Peripheral blood film · 100× oil immersion, 14.14 px/µm · Romanowsky stain — 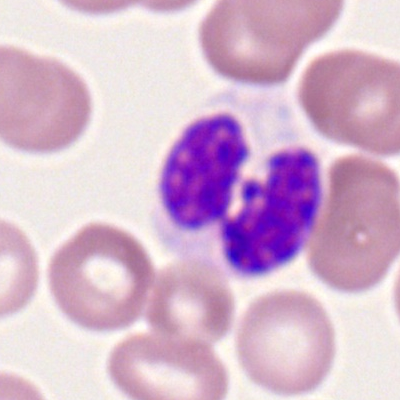 Showing a neutrophil (segmented).